Bone marrow smear. Pappenheim-stained. Image size 250×250 — 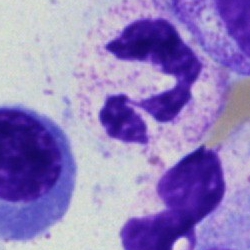 Cell — polymorphonuclear neutrophil.